Bone marrow aspirate smear
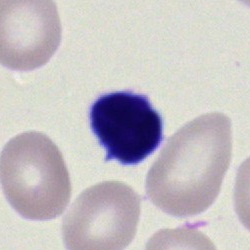Impression → lymphocyte.